Bone marrow smear:
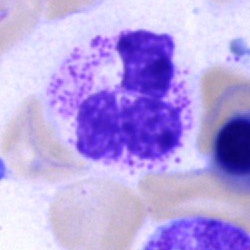
Morphological class: segmented neutrophil.